250×250 · bone marrow smear — 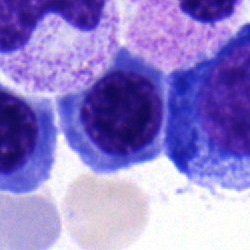
Specimen: bone marrow aspirate smear.
Cell type: nucleated red blood cell.